Bone marrow smear: 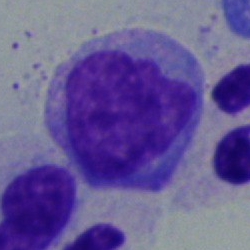 Q: What is shown here?
A: Monocyte.